250×250 · bone marrow smear · brightfield microscopy, 40× oil immersion:
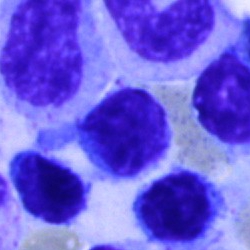Impression → lymphocyte.